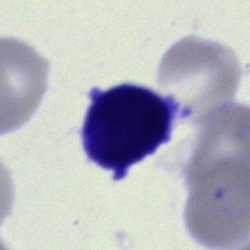Bone marrow aspirate smear, cell at the center — lymphocyte.